Bone marrow smear:
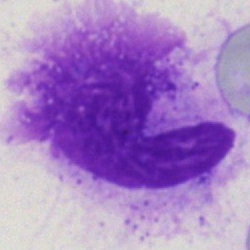

Classification — artefact.